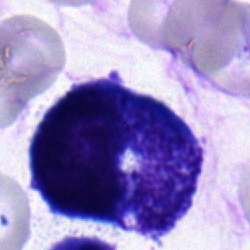 Bone marrow smear showing a promyelocyte.